Bone marrow aspirate smear. Brightfield, 40× oil-immersion objective. 250×250 — 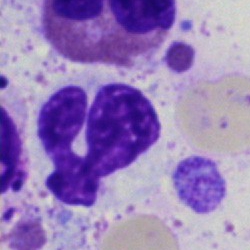 The classification is neutrophil (segmented).